Bone marrow aspirate smear
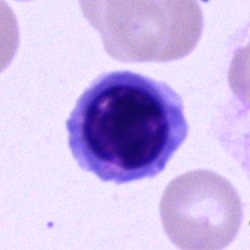

Showing a nucleated red cell.